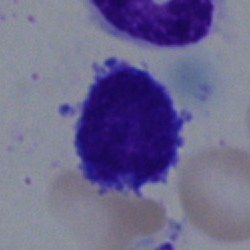 The cell shown is a lymphocyte.